Bone marrow aspirate smear
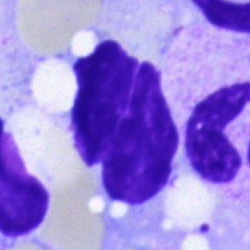 Specimen: bone marrow smear.
Cell: artifact.